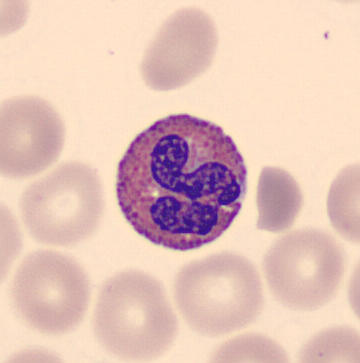 Peripheral blood smear.
Morphological class: eosinophilic granulocyte.